Bone marrow aspirate smear: 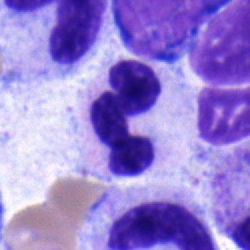

The cell shown is a polymorphonuclear neutrophil.